Bone marrow smear: 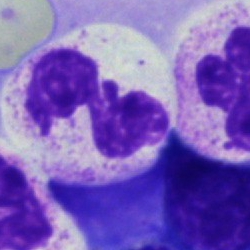Specimen: bone marrow aspirate smear.
Cell: segmented neutrophil.
Lineage: myeloid.